Bone marrow aspirate smear
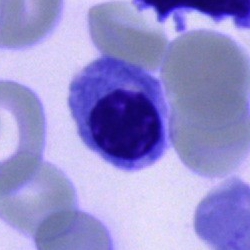
Q: Identify the cell.
A: Nucleated red blood cell.